Peripheral blood smear. Field centered on one cell
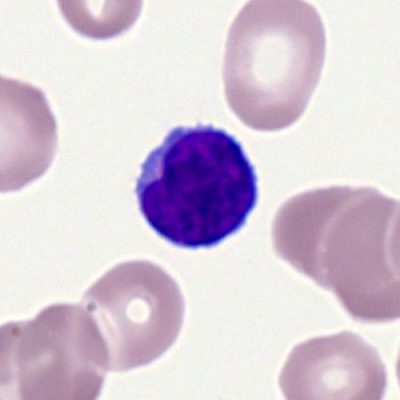Cell type = typical lymphocyte.